Bone marrow aspirate smear · image size 250×250.
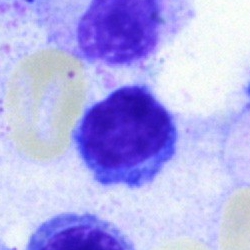This is a lymphocyte.